Bone marrow smear. Cropped around one cell.
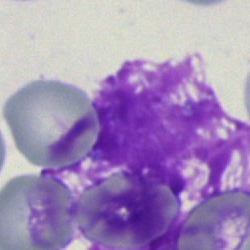

The morphological class is artifact.